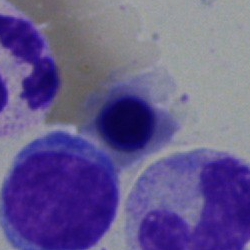Q: What cell is this?
A: Normoblast.